250×250. 40× objective, oil immersion. Bone marrow aspirate smear.
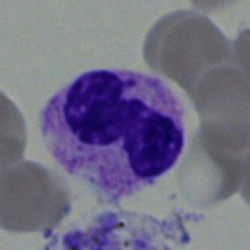Classification: band-form neutrophil.